Field centered on one cell · 40× objective, oil immersion · bone marrow aspirate smear — 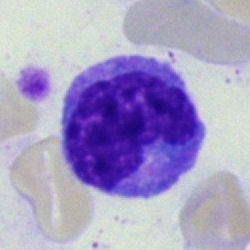Specimen: bone marrow aspirate smear.
Cell type: monocyte.
Lineage: myeloid.